Bone marrow smear; field centered on one cell.
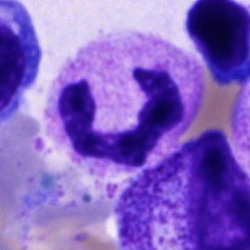 Neutrophil (segmented).